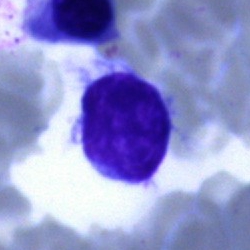{"cell_type": "lymphocyte"}